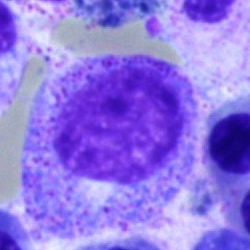 Q: What type of cell is this?
A: A promyelocyte.